Bone marrow aspirate smear: 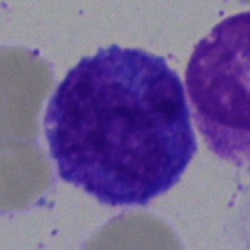 A progranulocyte.